Bone marrow aspirate smear: 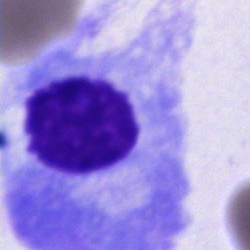

Specimen: bone marrow aspirate smear.
Classification: plasmacyte.
Lineage: lymphoid.